Bone marrow smear. Image size 250×250. Pappenheim-stained:
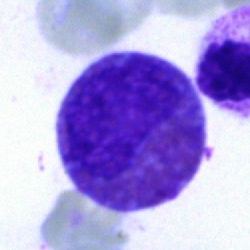

Cell: eosinophil.